Pappenheim-stained; bone marrow smear; image size 250×250 — 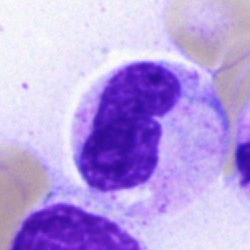The cell shown is a neutrophil (band).